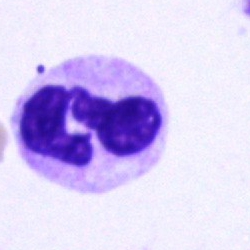Morphological class = segmented neutrophil.